Bone marrow aspirate smear — 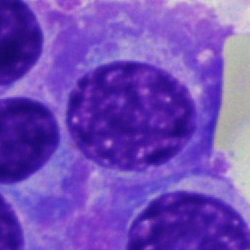
Cell — plasma cell.